Bone marrow smear: 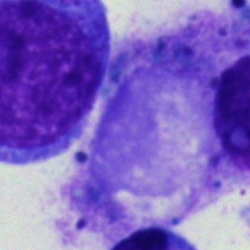 Cell type: artefact.